Peripheral blood smear — 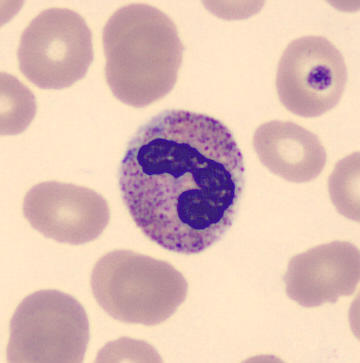
Impression → band neutrophil.